250×250 px · bone marrow smear — 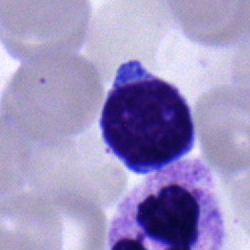

Showing a lymphocyte.